Bone marrow aspirate smear; 40× oil immersion.
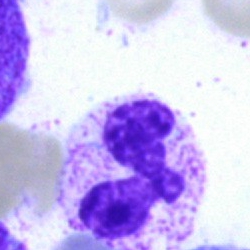

Specimen: bone marrow aspirate smear.
Morphological class: neutrophil (segmented).
Lineage: myeloid.